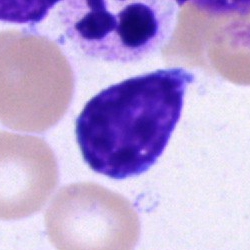 This is a lymphocyte.